Bone marrow smear.
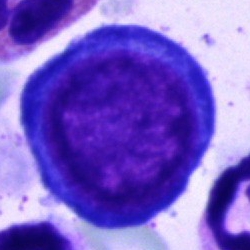Morphology → pronormoblast.